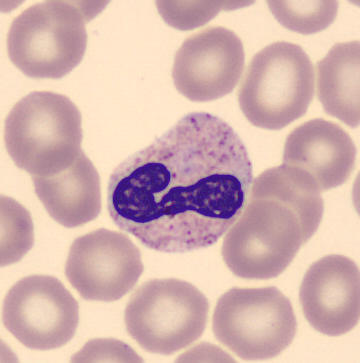Cell — band-form neutrophil.